Field centered on one cell. Bone marrow smear.
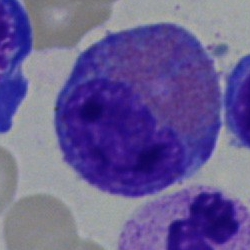 The cell is eosinophilic granulocyte.